Bone marrow aspirate smear:
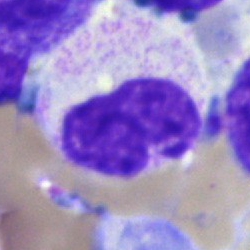 Morphology → band-form neutrophil.